Bone marrow smear: 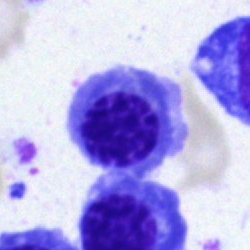 Cell = erythroblast.